Bone marrow aspirate smear:
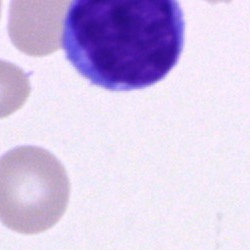Specimen: bone marrow smear.
Cell type: lymphocyte.